250 by 250 pixels; bone marrow aspirate smear — 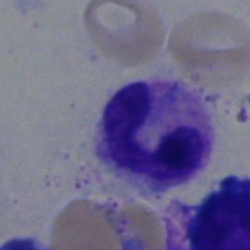

Q: What is the morphological classification of this cell?
A: This is a neutrophil (segmented).